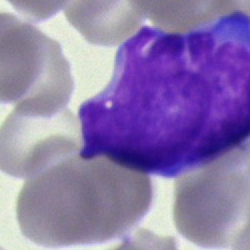

Q: What type of cell is this?
A: Blast.